Bone marrow smear: 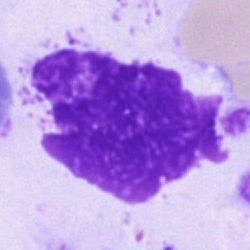
The cell type is artifact.